Bone marrow aspirate smear
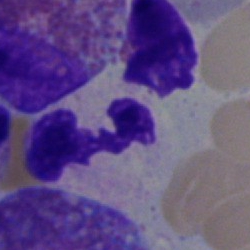 A polymorphonuclear neutrophil.